Peripheral blood smear; 400×400 px; 100× oil immersion — 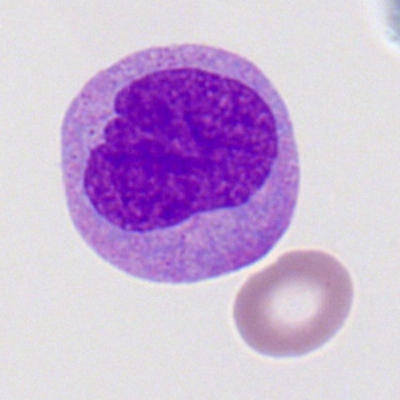Specimen: peripheral blood film.
Cell type: myeloblast.
Lineage: myeloid.